Bone marrow smear
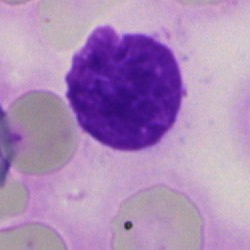 Impression — artifact.